Bone marrow aspirate smear:
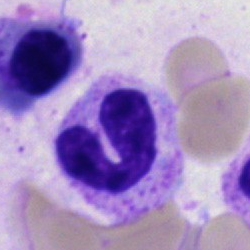Impression — polymorphonuclear neutrophil.